Bone marrow aspirate smear — 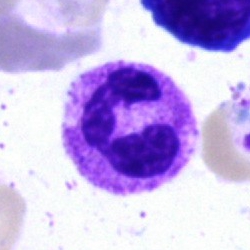
Q: What is shown here?
A: It is a segmented neutrophil.